Bone marrow aspirate smear · single-cell crop — 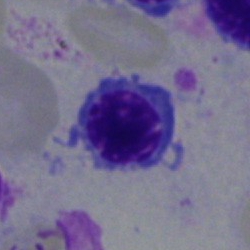

Morphology → erythroblast.